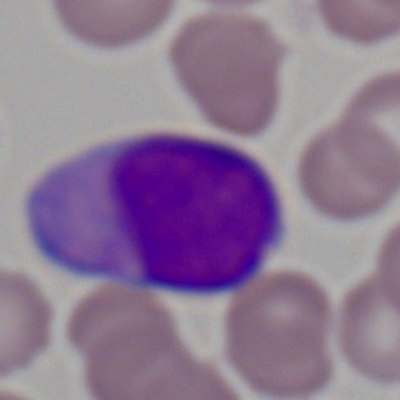
Specimen: peripheral blood film.
Morphological class: myeloblast.